Bone marrow smear: 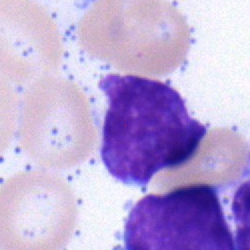
This is a lymphocyte.